Bone marrow aspirate smear.
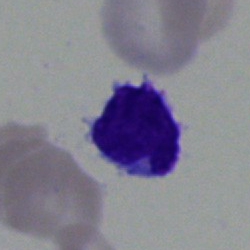

The cell shown is a lymphocyte.